Bone marrow aspirate smear · cropped around one cell · 40× oil immersion
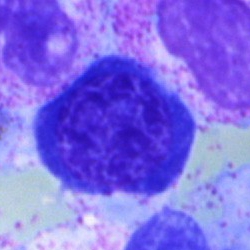

Morphology consistent with a nucleated red blood cell.